Bone marrow smear: 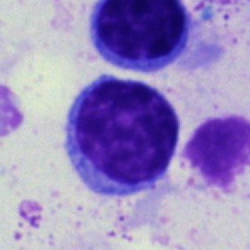
Cell = lymphocyte.